Peripheral blood smear — 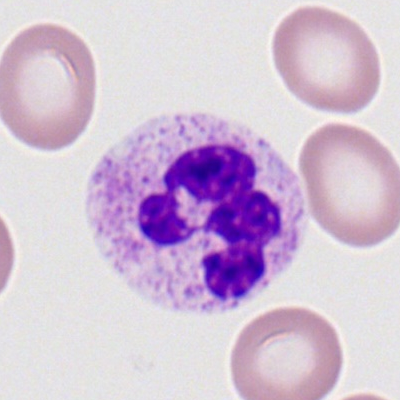

Impression — neutrophil (segmented).